Bone marrow smear
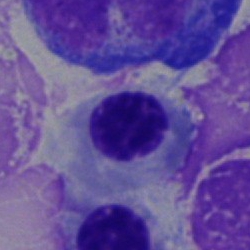
Morphological class: normoblast.